Bone marrow smear — 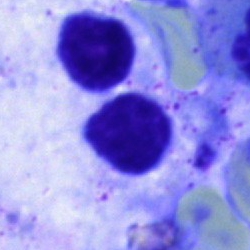Specimen: bone marrow smear.
Morphological class: lymphocyte.
Lineage: lymphoid.